40× objective, oil immersion; bone marrow smear
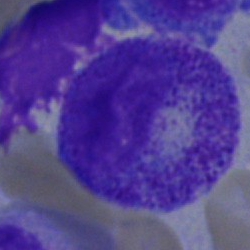

Q: Identify the cell.
A: It is a myelocyte.